Pappenheim-stained · bone marrow aspirate smear: 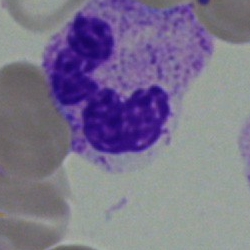 Neutrophil (segmented).